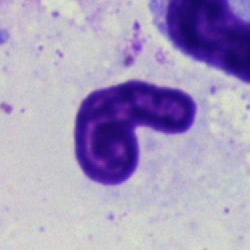The cell is polymorphonuclear neutrophil.